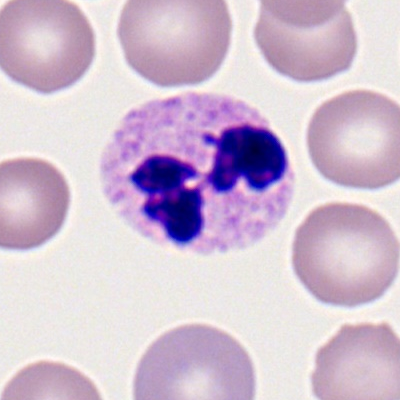

Morphological class: polymorphonuclear neutrophil.